Peripheral blood smear:
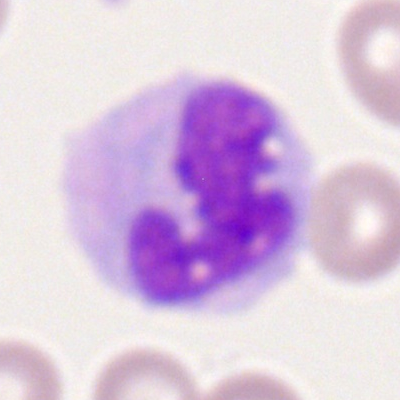Specimen: peripheral blood smear.
Morphological class: monocyte.